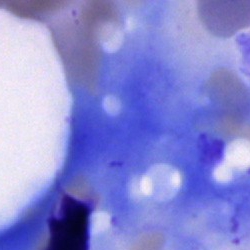

The cell shown is an artefact.